Bone marrow aspirate smear. 250×250. Brightfield, 40× oil-immersion objective.
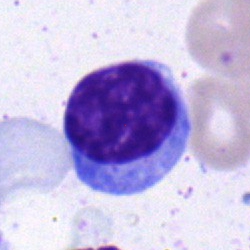

Morphological class = lymphocyte.